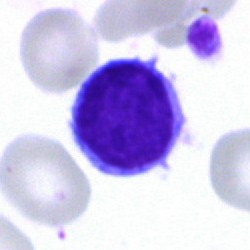 Cell: lymphocyte.